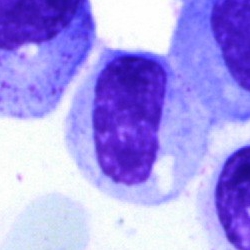This is a neutrophil (band).